Bone marrow smear — 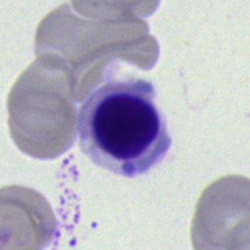 Morphology → normoblast.